Pappenheim-stained. Bone marrow aspirate smear — 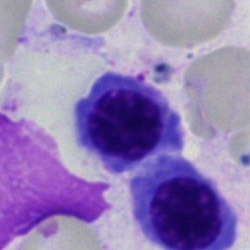Q: What is the morphological classification of this cell?
A: It is a normoblast.